Bone marrow smear
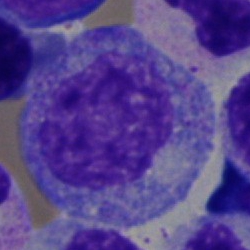A progranulocyte.